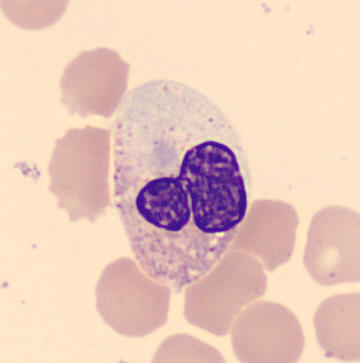
Cell at the center identified as a polymorphonuclear neutrophil. 360 by 363 pixels · peripheral blood smear.